Peripheral blood film
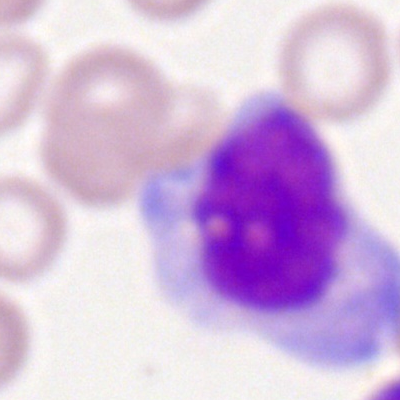
The cell shown is a monocyte.